Single-cell crop; peripheral blood smear; Romanowsky-stained.
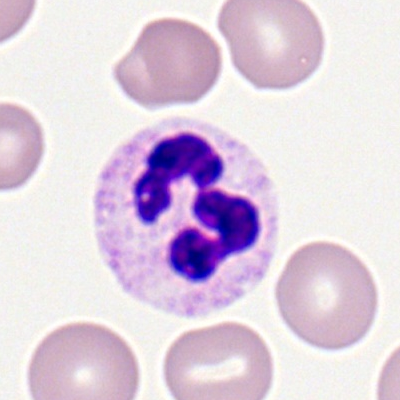

A segmented neutrophil.